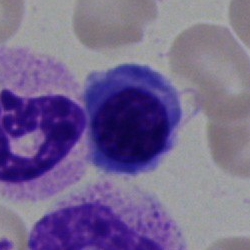 Cell at the center identified as a normoblast.